Bone marrow smear · Pappenheim-stained.
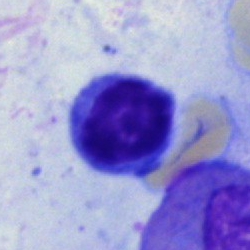 Morphology → lymphocyte.